Bone marrow smear. 250×250:
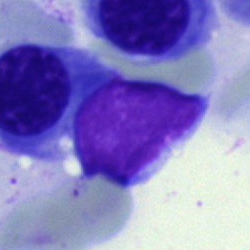 Q: What is shown here?
A: A lymphocyte.